Cell of interest centered in the field · peripheral blood smear: 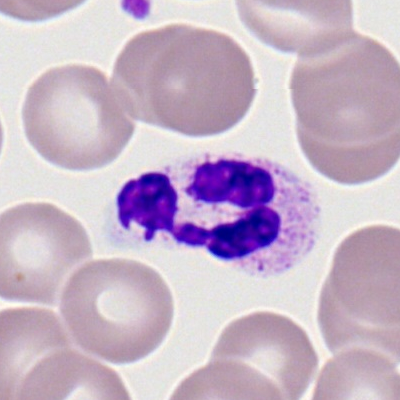 The cell type is neutrophil (segmented).